Bone marrow smear:
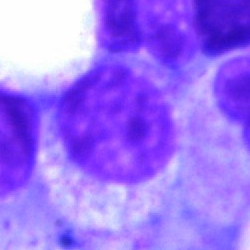Q: Identify the cell.
A: It is a myelocyte.